Bone marrow aspirate smear — 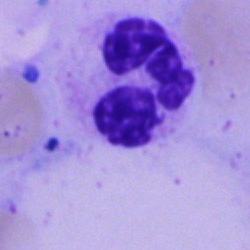 Morphological class = segmented neutrophil.